May-Grünwald-Giemsa stain. Bone marrow aspirate smear. Brightfield, 40× oil-immersion objective
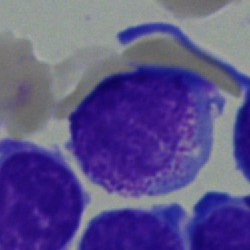

Cell — progranulocyte.